Bone marrow smear
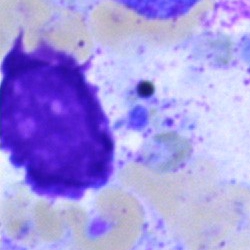
Specimen: bone marrow aspirate smear.
Cell: artefact.